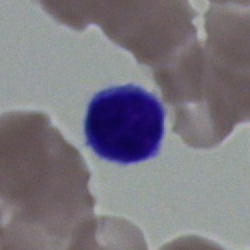

Q: Identify the cell.
A: Lymphocyte.